Bone marrow aspirate smear: 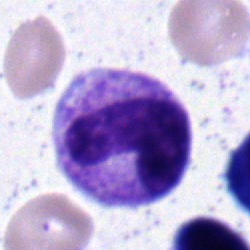

Q: Which cell type is shown here?
A: A band neutrophil.